Bone marrow smear — 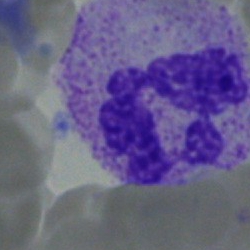

Cell type — polymorphonuclear neutrophil.